Field centered on one cell; bone marrow aspirate smear: 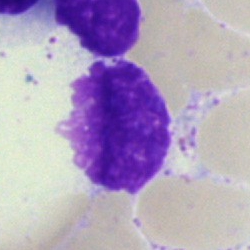Morphology — artefact.